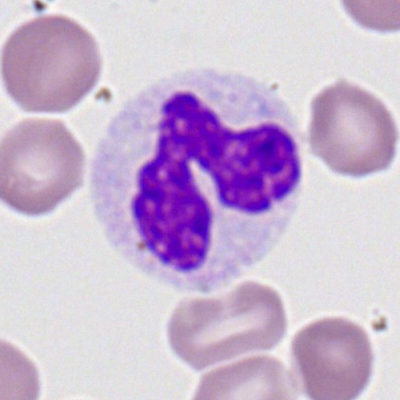Q: Which cell type is shown here?
A: Neutrophil (segmented).